Bone marrow aspirate smear
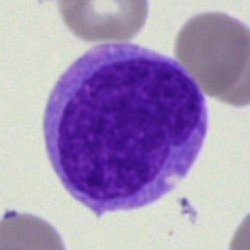 Q: Which cell type is shown here?
A: This is a blast cell.